40× objective, oil immersion. Bone marrow aspirate smear
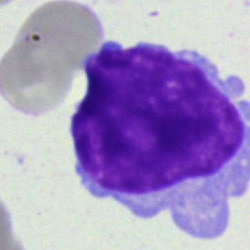Cell type: other cell.